Bone marrow aspirate smear. Brightfield, 40× oil-immersion objective. May-Grünwald-Giemsa stain
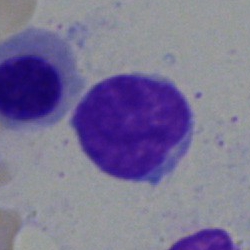 Classification — lymphocyte.